Bone marrow aspirate smear; May-Grünwald-Giemsa stain:
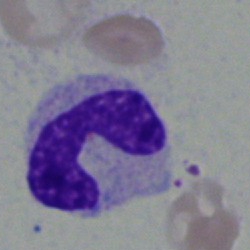Morphological class = band neutrophil.